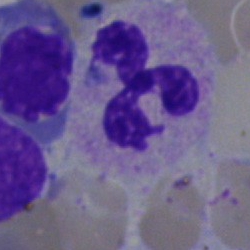

{"cell_type": "neutrophil (segmented)", "lineage": "myeloid"}